Bone marrow smear. 250 by 250 pixels:
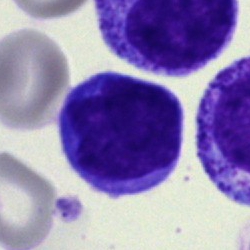 Lymphocyte.